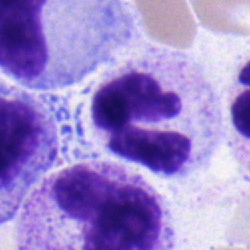
Single-cell crop from a bone marrow smear: segmented neutrophil.